Bone marrow aspirate smear · 250×250 px.
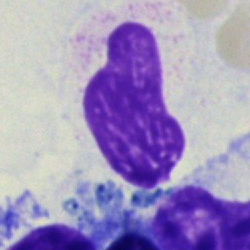Classification: artifact.